Bone marrow smear: 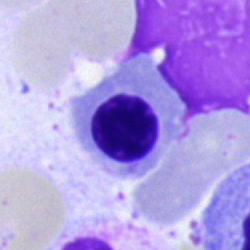
Morphology — nucleated red blood cell.